Bone marrow aspirate smear
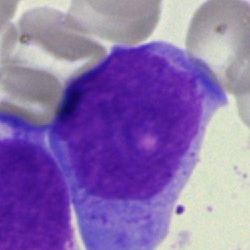

Cell = blast.